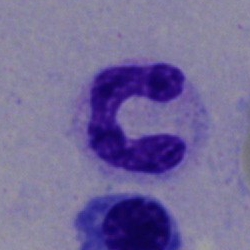

Bone marrow smear showing a neutrophil (segmented).